Single-cell crop · bone marrow aspirate smear · May-Grünwald-Giemsa/Pappenheim stain
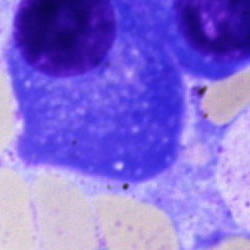Specimen: bone marrow smear.
Classification: plasma cell.
Lineage: lymphoid.